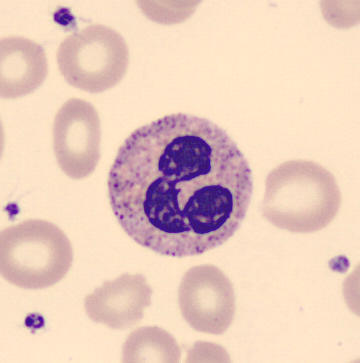
Impression → polymorphonuclear neutrophil.